Image size 250×250 · bone marrow aspirate smear
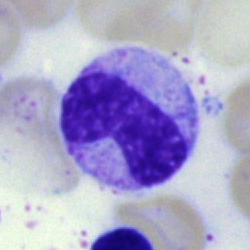 Impression → band neutrophil.